Peripheral blood smear
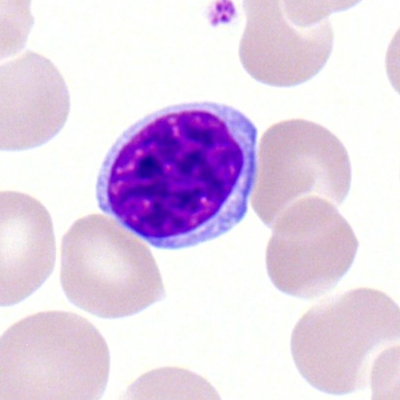 Cell type: lymphocyte.